Bone marrow aspirate smear.
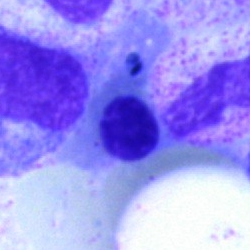
The cell type is nucleated red cell.